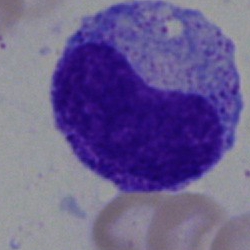 Cell — metamyelocyte.